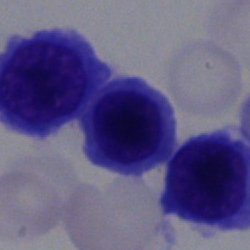 Q: What type of cell is this?
A: This is a nucleated red blood cell.